May-Grünwald-Giemsa/Pappenheim stain; bone marrow smear.
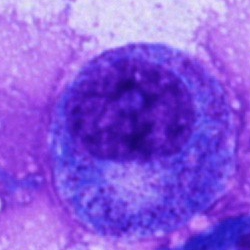Specimen: bone marrow smear.
Cell type: progranulocyte.
Lineage: myeloid.